Bone marrow aspirate smear:
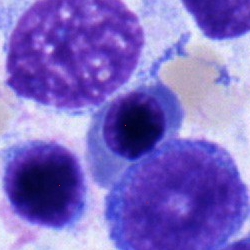
Cell type: erythroblast.